40× objective, oil immersion; bone marrow smear; single-cell crop
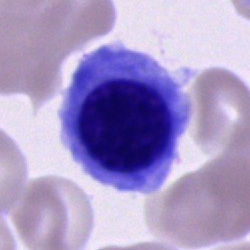
Classification = nucleated red cell.